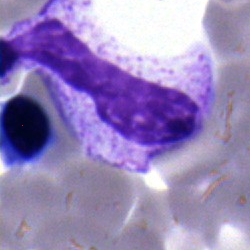Cell — nucleated red blood cell.